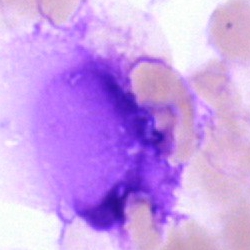Q: What is shown here?
A: Artefact.